Peripheral blood smear; 100× oil immersion.
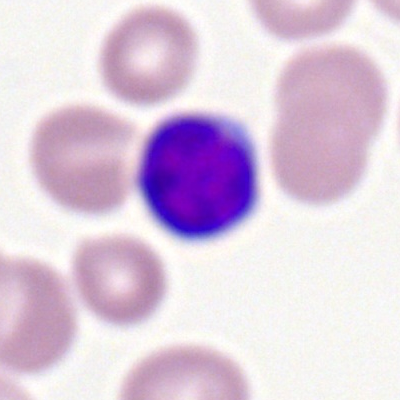 Specimen: peripheral blood smear.
Classification: lymphocyte.
Lineage: lymphoid.